MGG-stained · bone marrow smear:
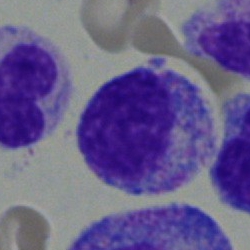Impression → myelocyte.